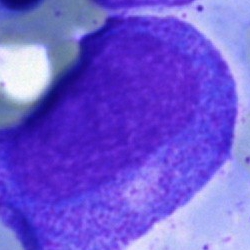Specimen: bone marrow smear.
Morphological class: promyelocyte.
Lineage: myeloid.